Bone marrow aspirate smear: 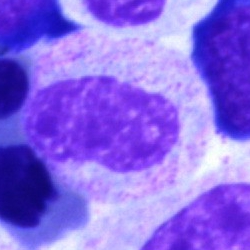 {"cell_type": "metamyelocyte"}